250×250; bone marrow aspirate smear:
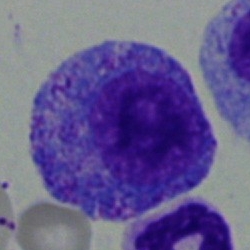

Progranulocyte.